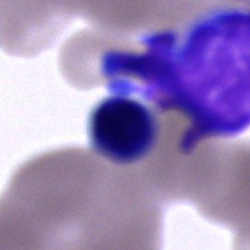 {"cell_type": "unidentifiable cell"}